Bone marrow aspirate smear. Field centered on one cell — 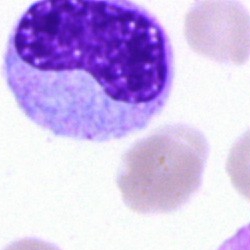 The cell shown is a metamyelocyte.